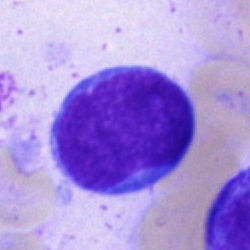
A blast cell.